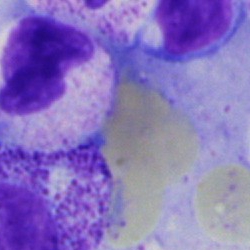Bone marrow smear showing a myelocyte.